250×250 px · bone marrow smear · brightfield, 40× oil-immersion objective:
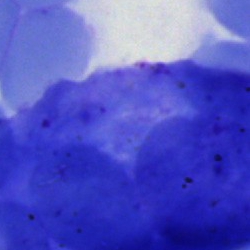 Classification = unidentifiable cell.